May-Grünwald-Giemsa stain; bone marrow smear; cell of interest centered in the field: 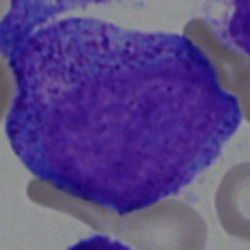
Classification: promyelocyte.